Bone marrow aspirate smear:
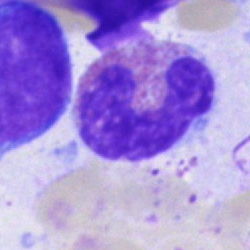
This is an eosinophil.